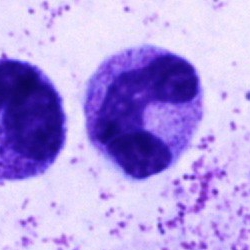 A neutrophil (band).